Peripheral blood smear: 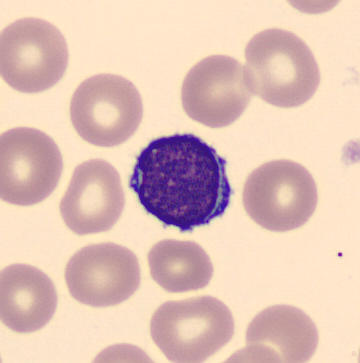Q: Which cell type is shown here?
A: It is a lymphocyte.